Bone marrow aspirate smear · May-Grünwald-Giemsa stain:
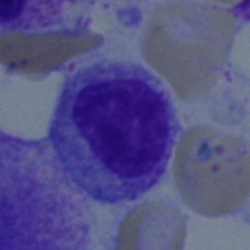
Q: Which cell type is shown here?
A: It is a myelocyte.